40× objective, oil immersion · bone marrow smear.
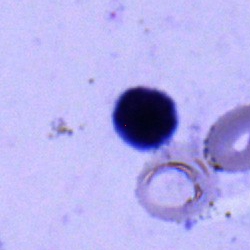Q: Which cell type is shown here?
A: This is a lymphocyte.